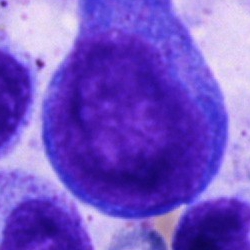
A promyelocyte.